Bone marrow aspirate smear · May-Grünwald-Giemsa/Pappenheim stain
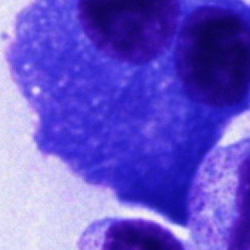 Classification — plasmacyte.